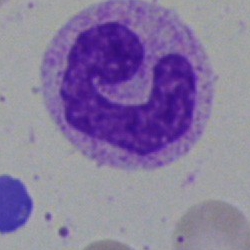
Cell type: neutrophil (segmented).